Bone marrow aspirate smear: 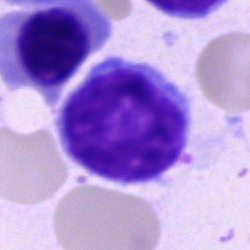
Specimen: bone marrow smear.
Cell: lymphocyte.